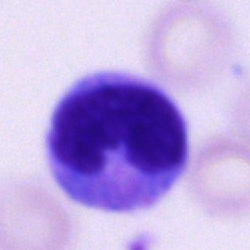

A monocyte on a bone marrow smear.